Bone marrow aspirate smear · brightfield microscopy, 40× oil immersion — 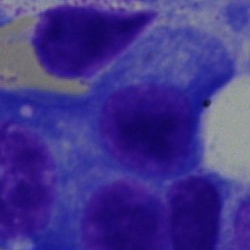

Cell type — plasmacyte.